Bone marrow smear: 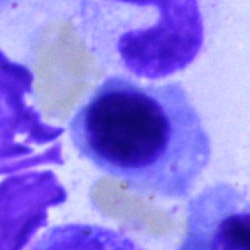Specimen: bone marrow smear.
Classification: erythroblast.